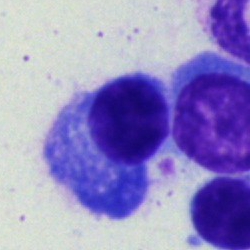Q: What is the morphological classification of this cell?
A: Plasmacyte.